Field centered on one cell · bone marrow aspirate smear · 250 by 250 pixels: 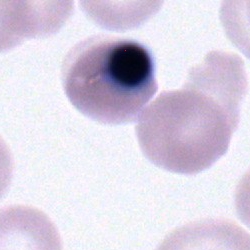
A normoblast.